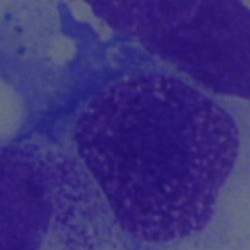

This is a myelocyte.